40× oil immersion · bone marrow smear
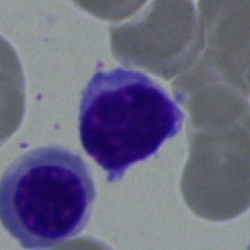
The morphological class is lymphocyte.